Bone marrow aspirate smear. Field centered on one cell.
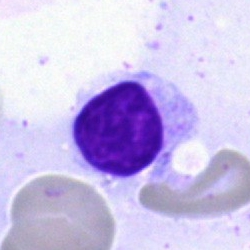
Showing a lymphocyte.